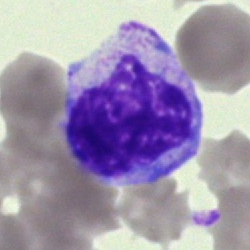

Specimen: bone marrow aspirate smear.
Classification: artifact.